Cropped around one cell; bone marrow aspirate smear: 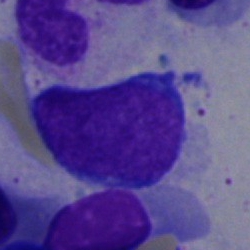
Morphological class — lymphocyte.